Bone marrow smear.
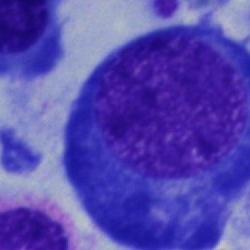

Cell type = erythroblast.